Bone marrow aspirate smear — 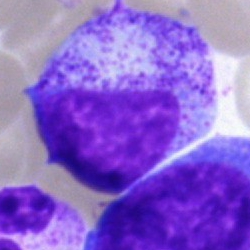
Specimen: bone marrow aspirate smear.
Cell type: progranulocyte.
Lineage: myeloid.